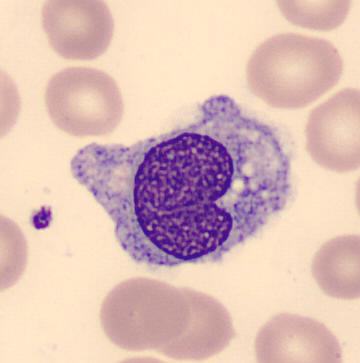Q: What cell is this?
A: This is a monocyte.

Peripheral blood smear.